Bone marrow smear
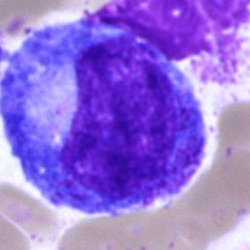Cell = promyelocyte.